Bone marrow aspirate smear.
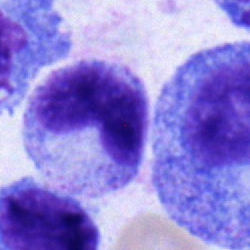 Cell at the center identified as a metamyelocyte.